Bone marrow aspirate smear.
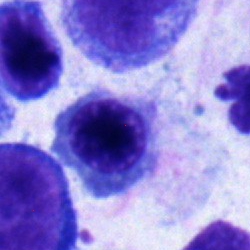 Specimen: bone marrow aspirate smear.
Morphological class: normoblast.